Bone marrow smear. 40× objective, oil immersion:
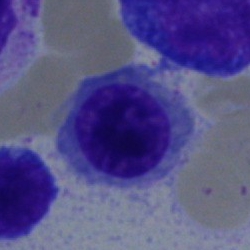 Morphology → erythroblast.